Bone marrow smear:
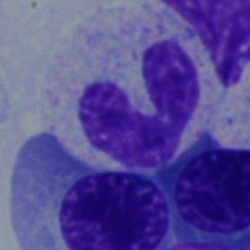Showing a band neutrophil.